Bone marrow aspirate smear: 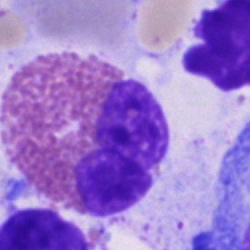Specimen: bone marrow smear.
Morphological class: eosinophil.
Lineage: myeloid.